Peripheral blood film. Romanowsky-stained
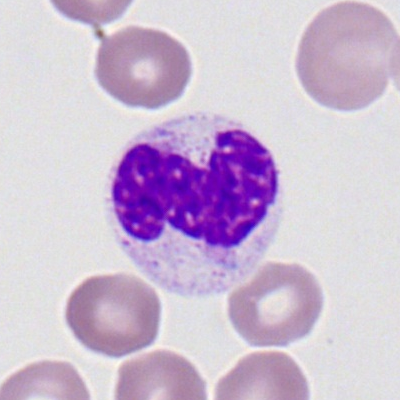
Impression → neutrophil (segmented).